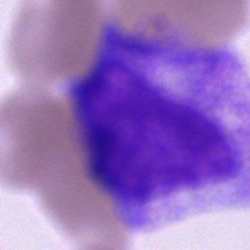
Specimen: bone marrow aspirate smear.
Morphological class: progranulocyte.
Lineage: myeloid.